Bone marrow smear; Pappenheim-stained: 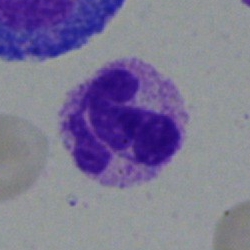
Specimen: bone marrow aspirate smear.
Morphological class: segmented neutrophil.
Lineage: myeloid.